Image size 360×363 · peripheral blood smear · MGG-stained: 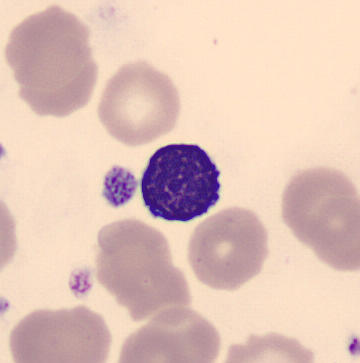 Q: What is this?
A: This is a lymphocyte.